Bone marrow aspirate smear.
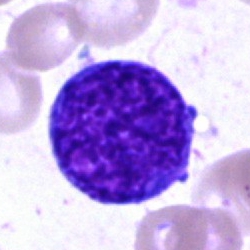
{"cell_type": "blast cell"}